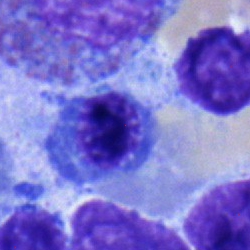
A normoblast on a bone marrow smear.